Bone marrow smear. 250 by 250 pixels. Cell of interest centered in the field: 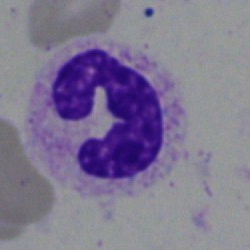

Q: Identify the cell.
A: Segmented neutrophil.